Brightfield, 100× oil-immersion objective. Peripheral blood film: 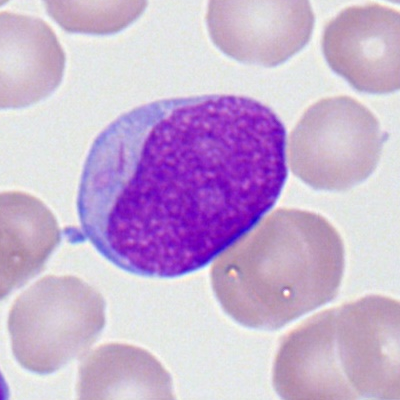
Myeloid blast.